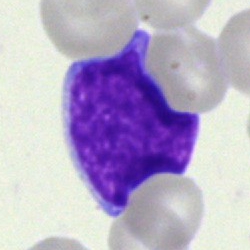
A blast.